Bone marrow aspirate smear.
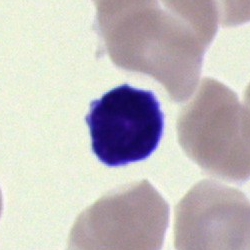
Q: What is shown here?
A: A lymphocyte.